Bone marrow aspirate smear; cell of interest centered in the field:
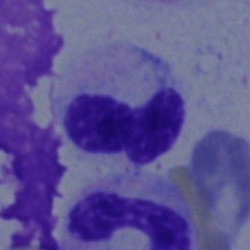

The cell is stab cell.